Bone marrow aspirate smear.
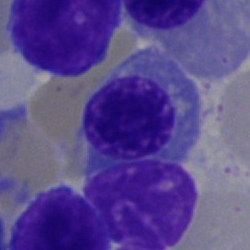Cell — nucleated red cell.